40× objective, oil immersion. Bone marrow aspirate smear. Field centered on one cell
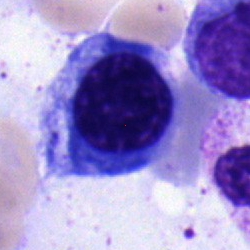

Morphological class = nucleated red blood cell.